Bone marrow aspirate smear: 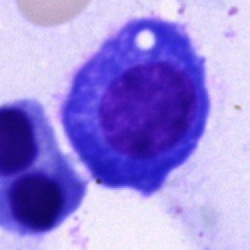
Cell type: plasmacyte.